Brightfield microscopy, 40× oil immersion; bone marrow smear.
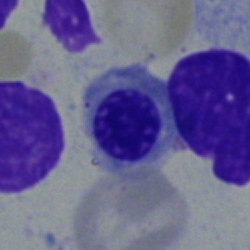 Morphological class — erythroblast.